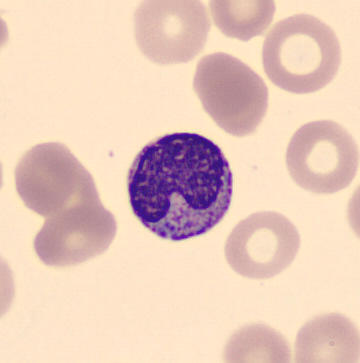 Specimen: peripheral blood smear.
Morphological class: metamyelocyte.